Peripheral blood film: 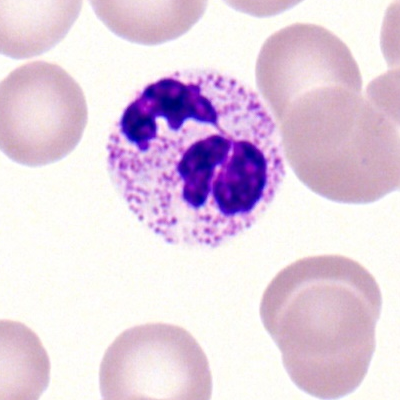
Morphology → segmented neutrophil.